Bone marrow aspirate smear · brightfield microscopy, 40× oil immersion · May-Grünwald-Giemsa/Pappenheim stain — 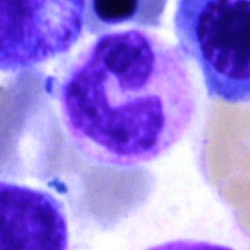This is a polymorphonuclear neutrophil.